40× oil immersion. 250×250. Bone marrow aspirate smear
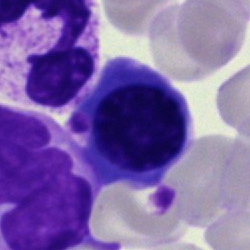 Impression → erythroblast.